Bone marrow aspirate smear. Brightfield, 40× oil-immersion objective.
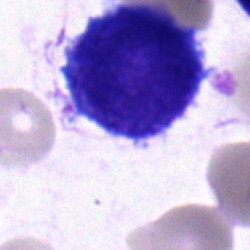

Morphology — blast cell.